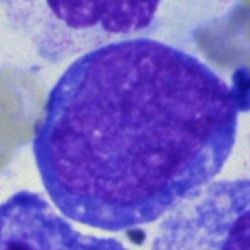The morphological class is blast cell.